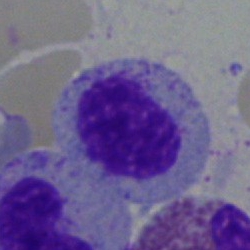
Single-cell crop from a bone marrow smear: myelocyte.